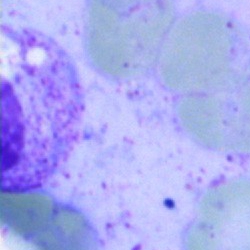

Showing an artefact.